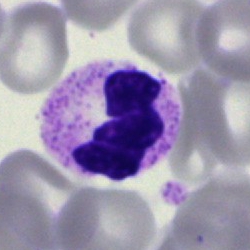 Q: What type of cell is this?
A: This is a segmented neutrophil.